250 by 250 pixels; bone marrow smear: 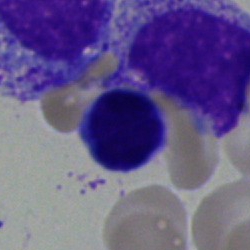Showing a lymphocyte.